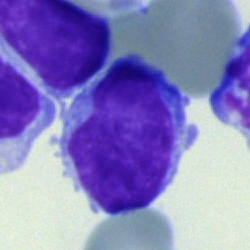

Morphology consistent with a lymphocyte.